Bone marrow aspirate smear; 40× oil immersion.
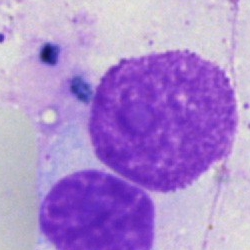

{"cell_type": "artefact"}